Bone marrow aspirate smear. 250 by 250 pixels — 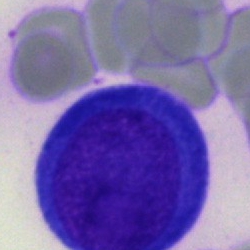
A proerythroblast.